Bone marrow smear.
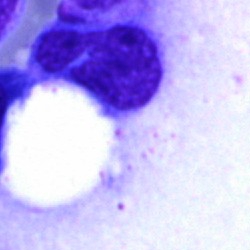 Morphology → artefact.